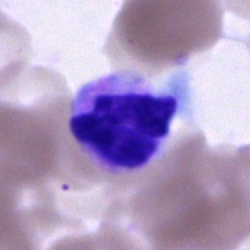 Specimen: bone marrow smear.
Morphological class: neutrophil (segmented).
Lineage: myeloid.